400×400 · peripheral blood film · field centered on one cell:
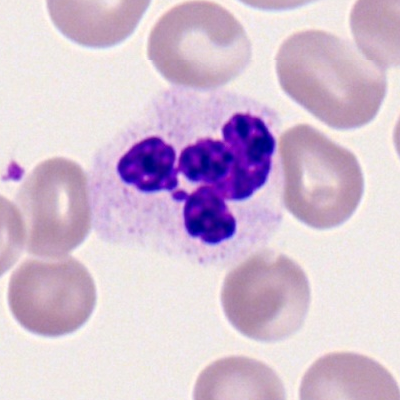Q: What is shown here?
A: A polymorphonuclear neutrophil.